Bone marrow aspirate smear · image size 250×250 · 40× objective, oil immersion: 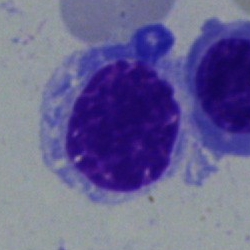Morphological class — erythroblast.